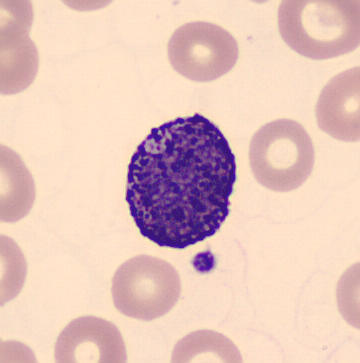
Basophilic granulocyte. Peripheral blood smear.